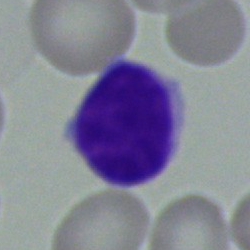Cell type — lymphocyte.